Bone marrow aspirate smear — 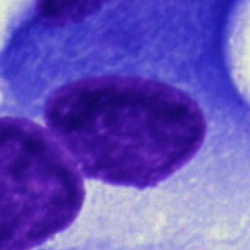
Q: Identify the cell.
A: Plasmacyte.